Peripheral blood smear — 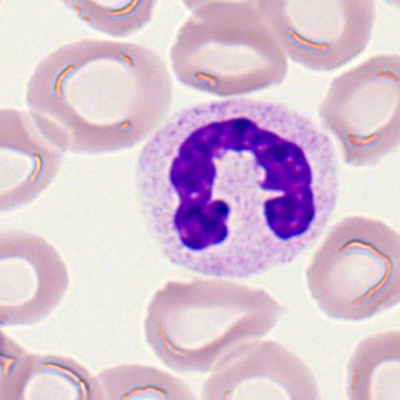

Specimen: peripheral blood smear.
Cell type: neutrophil (segmented).
Lineage: myeloid.